Bone marrow aspirate smear.
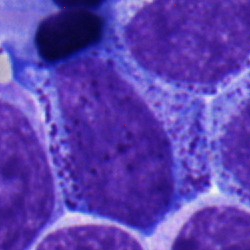Q: What type of cell is this?
A: A promyelocyte.